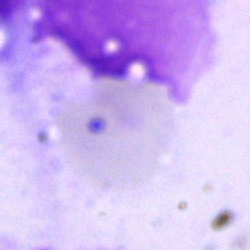Specimen: bone marrow aspirate smear.
Classification: artifact.